Bone marrow smear.
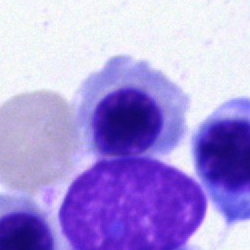

The cell is nucleated red blood cell.